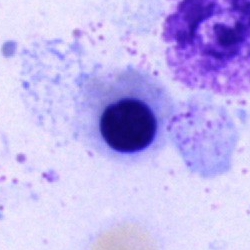Bone marrow aspirate smear, cell at the center — nucleated red cell.